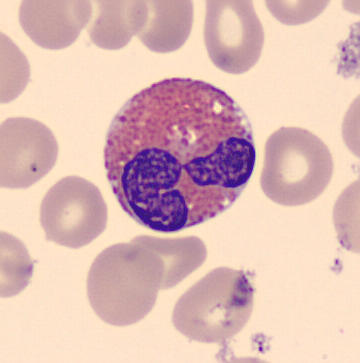

Cell at the center identified as an eosinophilic granulocyte.

Acquisition: Peripheral blood smear. Automated cell imaging (CellaVision DM96). Image size 360×363.